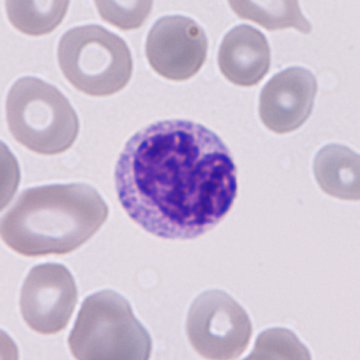

Q: What is shown here?
A: Granulocyte precursor.